360 by 363 pixels; field centered on one cell; peripheral blood smear — 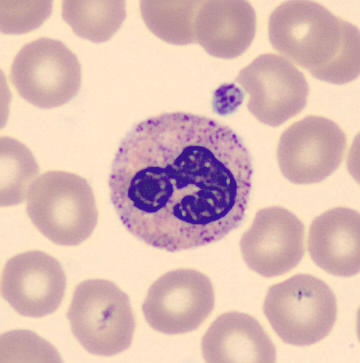
The morphological class is stab cell.